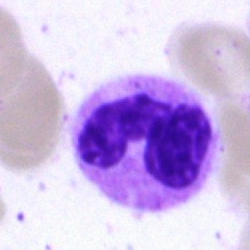
Specimen: bone marrow smear.
Classification: segmented neutrophil.
Lineage: myeloid.